Bone marrow smear:
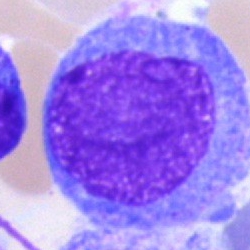

{"cell_type": "blast"}